Bone marrow smear: 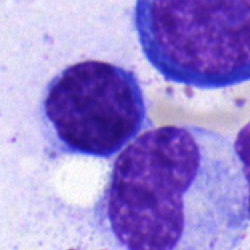Q: Which cell type is shown here?
A: Lymphocyte.